Image size 250×250 · bone marrow aspirate smear:
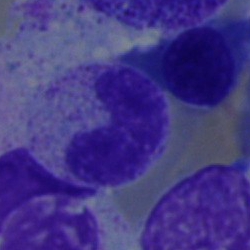

Morphology → band neutrophil.